May-Grünwald-Giemsa stain; bone marrow aspirate smear; 250×250:
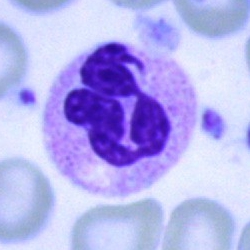 Morphology → neutrophil (segmented).